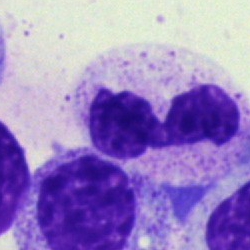

Classification = polymorphonuclear neutrophil.